Bone marrow smear:
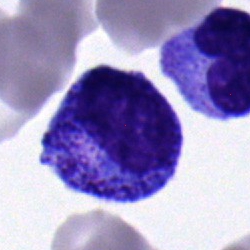Specimen: bone marrow aspirate smear.
Cell: promyelocyte.
Lineage: myeloid.